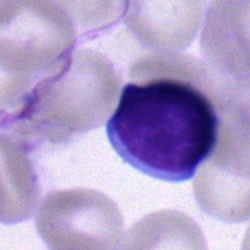 Classification: lymphocyte.